Bone marrow aspirate smear. Cropped around one cell.
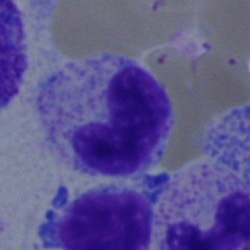
Q: What is the morphological classification of this cell?
A: This is a band-form neutrophil.